Bone marrow aspirate smear: 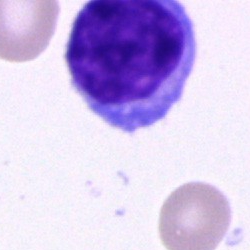

Lymphocyte.